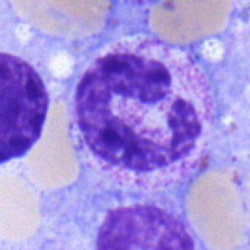
Classification: band neutrophil.